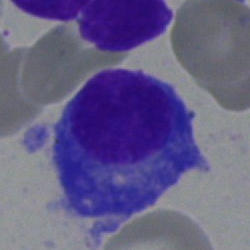 Q: What is shown here?
A: This is a plasmacyte.